Bone marrow smear — 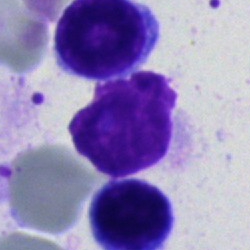

Morphology consistent with an artefact.